Bone marrow smear · Pappenheim-stained — 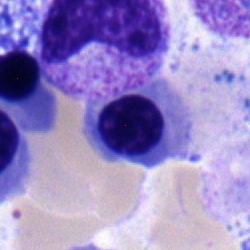 Q: Identify the cell.
A: A nucleated red cell.